Image size 250×250 · bone marrow smear: 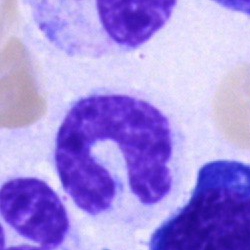The cell shown is a band-form neutrophil.